Brightfield microscopy, 40× oil immersion. Cell of interest centered in the field. Bone marrow aspirate smear:
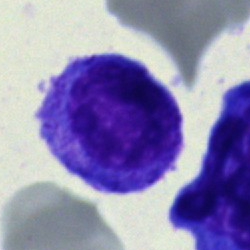Q: Identify the cell.
A: This is a blast.